Bone marrow smear:
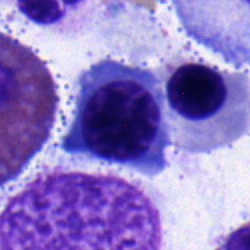This is a nucleated red blood cell.